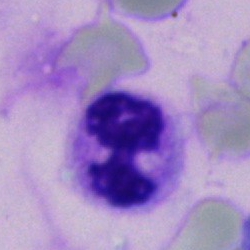

Single-cell crop from a bone marrow smear: polymorphonuclear neutrophil.